Bone marrow aspirate smear. MGG-stained.
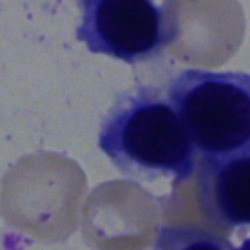 A normoblast.